Bone marrow smear · cropped around one cell — 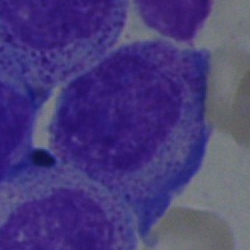 The cell type is myelocyte.